Bone marrow smear: 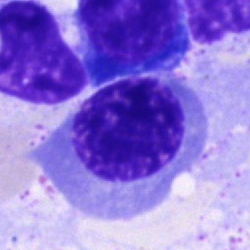
The cell is nucleated red cell.